Bone marrow aspirate smear. May-Grünwald-Giemsa stain. Cropped around one cell: 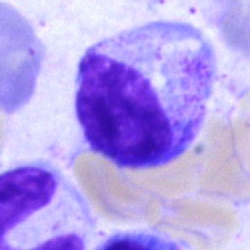Q: What type of cell is this?
A: This is a myelocyte.